Bone marrow smear. Cropped around one cell: 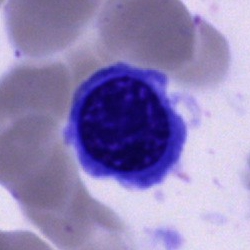
A normoblast.